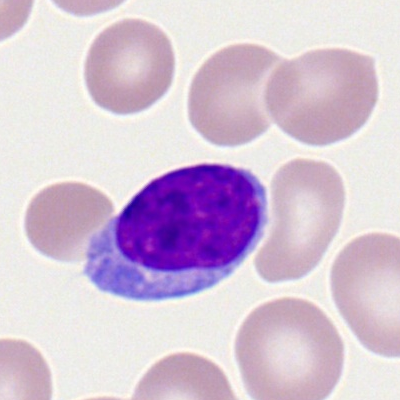
{"cell_type": "typical lymphocyte"}